Bone marrow aspirate smear. Cell of interest centered in the field.
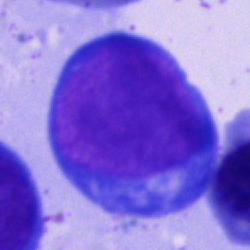

{"cell_type": "proerythroblast", "lineage": "erythroid"}